Bone marrow aspirate smear:
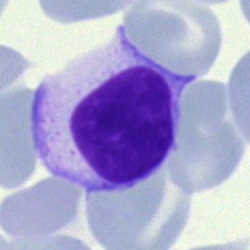
The classification is lymphocyte.